Bone marrow smear; 40× objective, oil immersion.
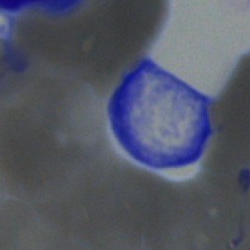

The morphological class is artefact.